Bone marrow aspirate smear: 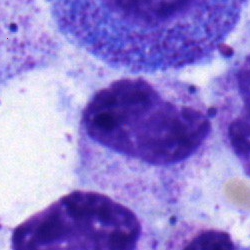
Q: Which cell type is shown here?
A: It is a neutrophil (band).